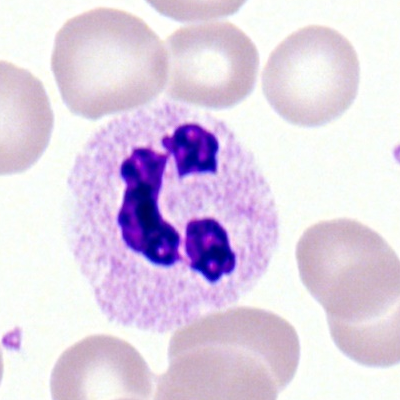 Q: What cell is this?
A: This is a neutrophil (segmented).